Bone marrow aspirate smear:
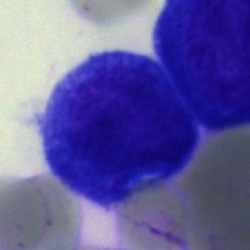
Cell: blast.